MGG-stained; bone marrow aspirate smear.
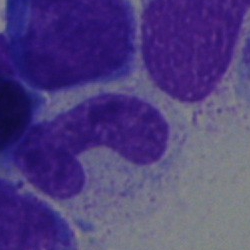

A neutrophil (band).